Bone marrow aspirate smear · brightfield microscopy, 40× oil immersion · 250×250 px.
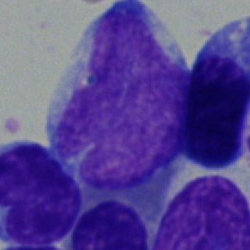 Morphology consistent with a blast cell.